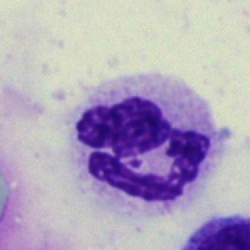 Specimen: bone marrow aspirate smear.
Classification: polymorphonuclear neutrophil.